Bone marrow smear: 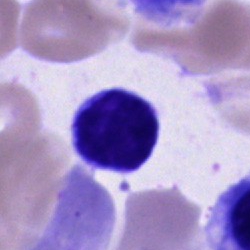 Morphology consistent with a lymphocyte.